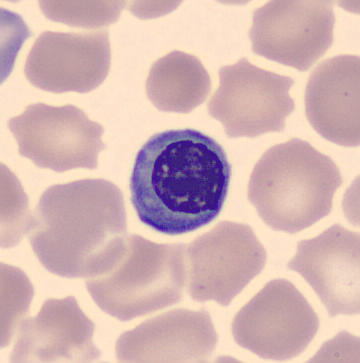{"cell_type": "nucleated red cell", "lineage": "erythroid"}